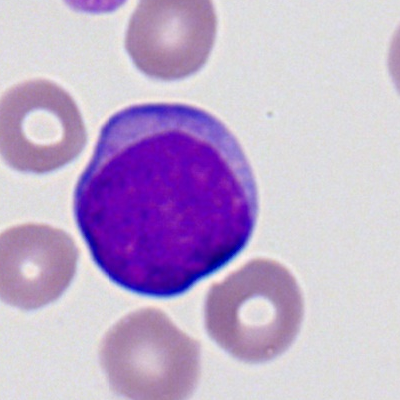Cell at the center identified as a myeloid blast.